Cropped around one cell; brightfield microscopy, 40× oil immersion; bone marrow smear:
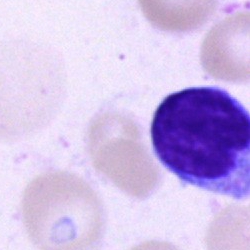
Q: Identify the cell.
A: This is a lymphocyte.